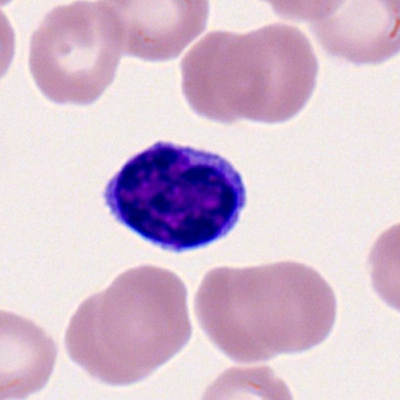
Q: What is the morphological classification of this cell?
A: Typical lymphocyte.